Bone marrow smear: 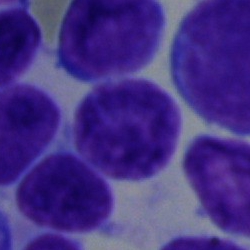Cell — blast.